40× oil immersion · bone marrow smear: 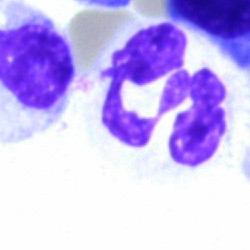

Classification = neutrophil (segmented).